Bone marrow aspirate smear — 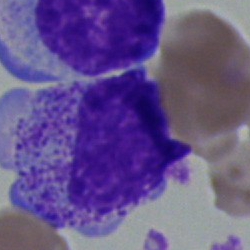Cell at the center identified as a myelocyte.